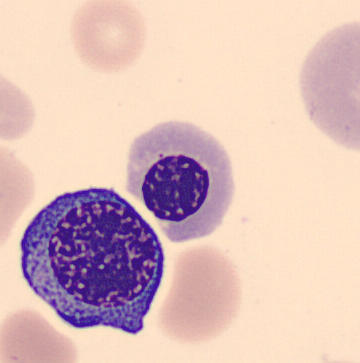

Morphology → nucleated red cell. Image: Peripheral blood smear · MGG stain.